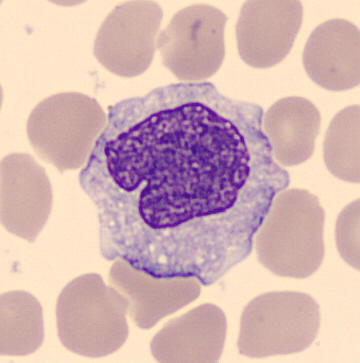

From a peripheral blood smear: a monocyte.